250 by 250 pixels · bone marrow aspirate smear — 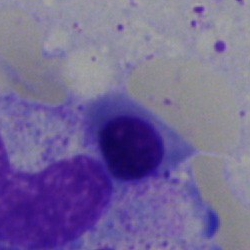Specimen: bone marrow aspirate smear.
Classification: erythroblast.